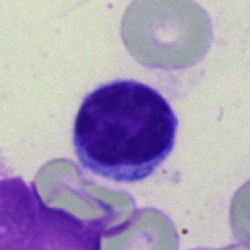Q: What is shown here?
A: This is a lymphocyte.